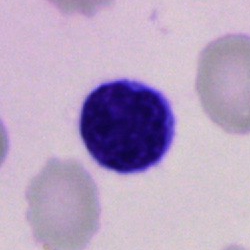Classification — lymphocyte.